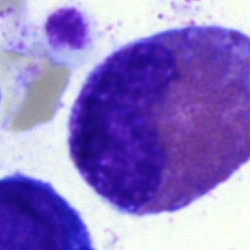 Morphological class = eosinophil.